250 by 250 pixels · Pappenheim-stained · bone marrow smear: 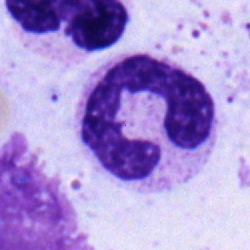
A neutrophil (band).